Bone marrow aspirate smear.
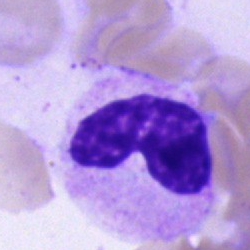The morphological class is metamyelocyte.